250×250 · bone marrow smear:
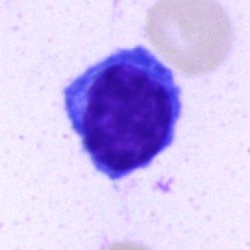{"cell_type": "lymphocyte", "lineage": "lymphoid"}